Bone marrow smear; cropped around one cell — 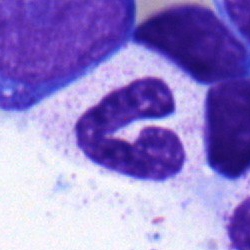

Morphological class = neutrophil (band).